Bone marrow aspirate smear
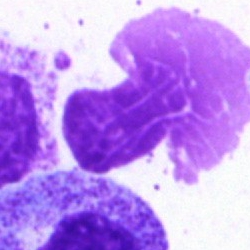

Showing an artefact.